Field centered on one cell; bone marrow smear.
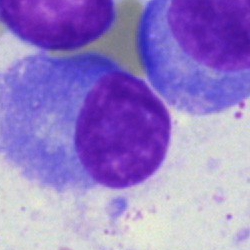Classification = plasmacyte.